Bone marrow aspirate smear
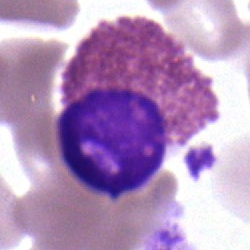 Cell type = eosinophil.